Brightfield microscopy, 40× oil immersion. Bone marrow smear. Field centered on one cell — 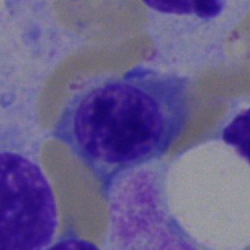

{"cell_type": "erythroblast", "lineage": "erythroid"}